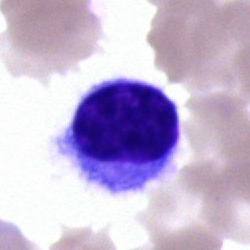Specimen: bone marrow aspirate smear.
Cell: lymphocyte.